Bone marrow smear.
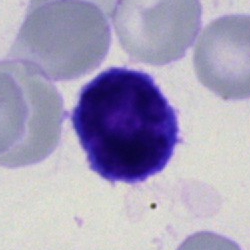 Impression — lymphocyte.